Bone marrow smear:
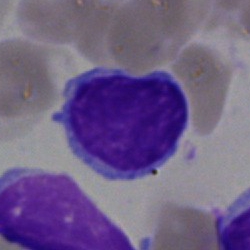

Impression — lymphocyte.